Bone marrow aspirate smear · May-Grünwald-Giemsa stain: 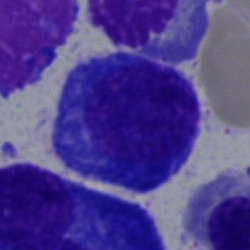

Cell type = plasma cell.